Bone marrow smear — 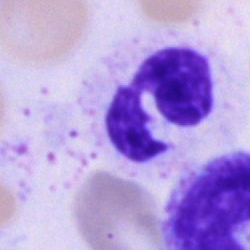Classification = polymorphonuclear neutrophil.